MGG-stained; bone marrow smear.
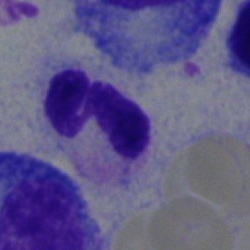 Polymorphonuclear neutrophil.